Bone marrow smear; cell of interest centered in the field
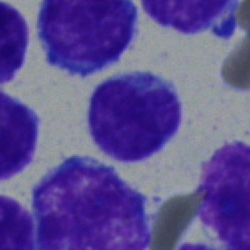Cell type: lymphocyte.